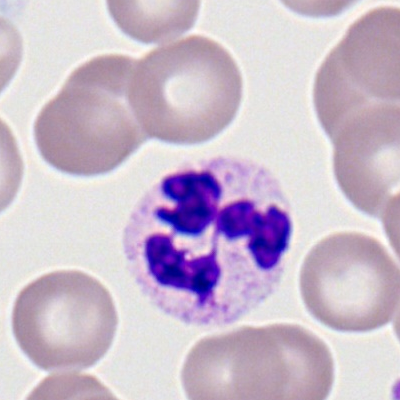
Q: Identify the cell.
A: It is a segmented neutrophil.